Bone marrow smear
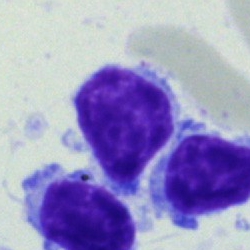
Q: What cell is this?
A: This is a lymphocyte.